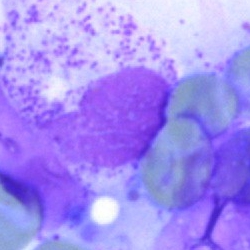
Impression — unidentifiable cell.